40× oil immersion. Bone marrow smear: 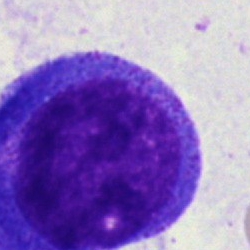Showing a progranulocyte.